Bone marrow aspirate smear — 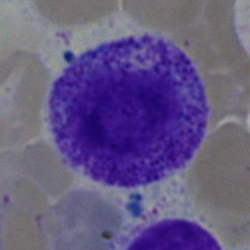{"cell_type": "myelocyte", "lineage": "myeloid"}